400×400 px · peripheral blood film · field centered on one cell.
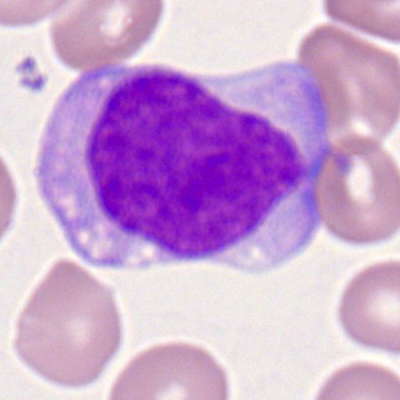 Q: What cell is this?
A: Monocyte.